Bone marrow smear. May-Grünwald-Giemsa/Pappenheim stain
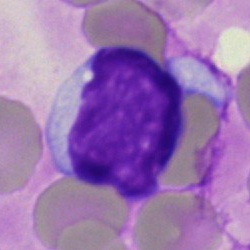
Cell at the center identified as a lymphocyte.